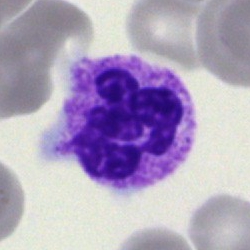
Classification — neutrophil (segmented).